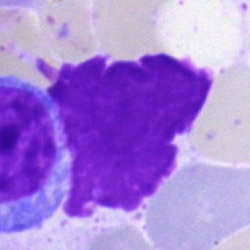 Cell — artefact.